Brightfield microscopy, 40× oil immersion. Bone marrow aspirate smear. Cropped around one cell: 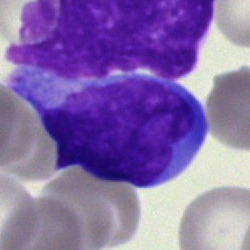

Morphological class: blast cell.